Bone marrow smear; 250×250 px:
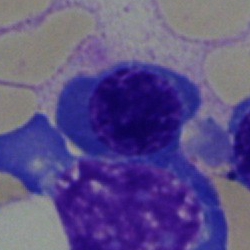Cell type — erythroblast.